Bone marrow aspirate smear: 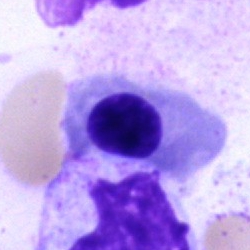Cell: nucleated red blood cell.